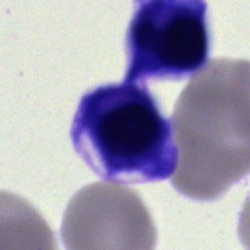

Cell type — nucleated red blood cell.